Bone marrow smear — 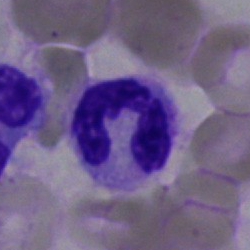Q: What cell is this?
A: It is a segmented neutrophil.